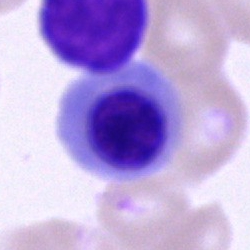Morphological class: nucleated red cell.